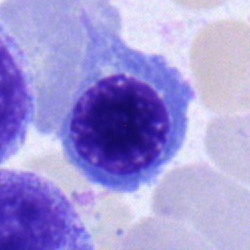

Classification — normoblast.